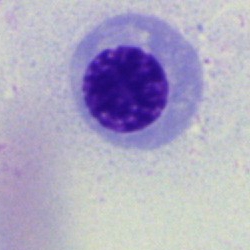
The classification is erythroblast.